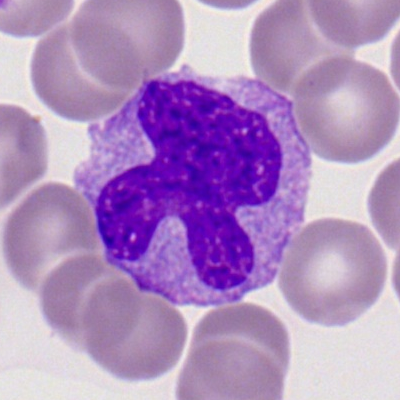Cell at the center identified as a monocyte.